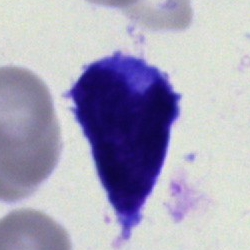The cell shown is a blast.